Bone marrow aspirate smear — 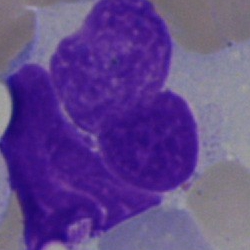{"cell_type": "artefact"}